Bone marrow smear
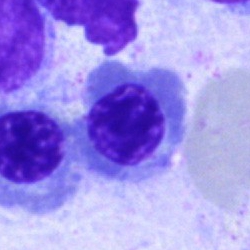Cell type — nucleated red cell.